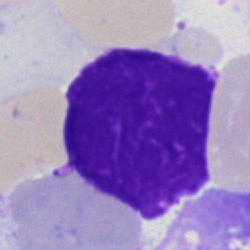
An artifact.